Bone marrow smear: 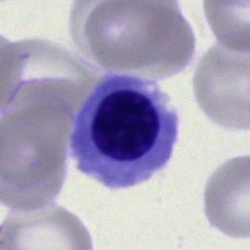
Nucleated red blood cell.